Bone marrow smear. 40× objective, oil immersion.
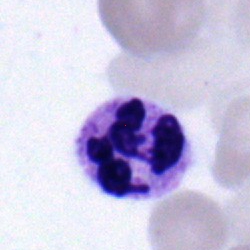 Specimen: bone marrow smear.
Cell type: neutrophil (segmented).